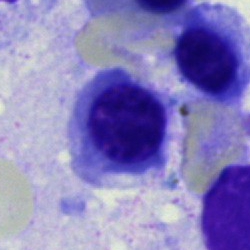
Cell type = nucleated red blood cell.